Bone marrow smear; field centered on one cell
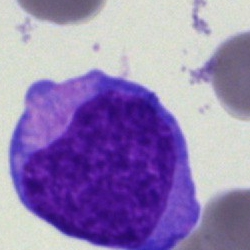
{"cell_type": "blast"}